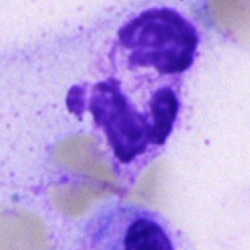Showing a polymorphonuclear neutrophil.